250×250 px. Bone marrow smear. Field centered on one cell: 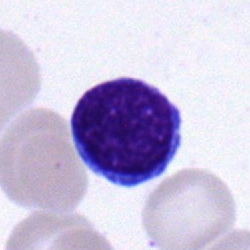Cell type — lymphocyte.